Bone marrow smear: 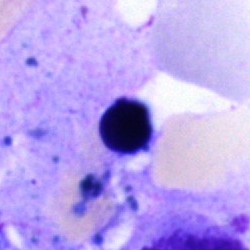
Specimen: bone marrow smear.
Morphological class: artifact.